Bone marrow smear
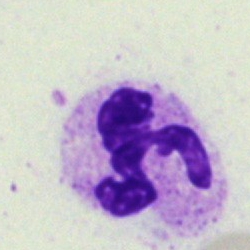Cell: segmented neutrophil.